Bone marrow smear: 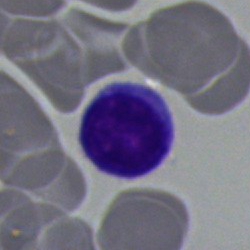
Morphological class — lymphocyte.